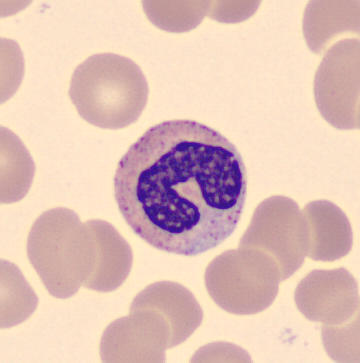Preparation: Peripheral blood film. The cell shown is a band-form neutrophil.